Bone marrow aspirate smear · 40× oil immersion · cropped around one cell — 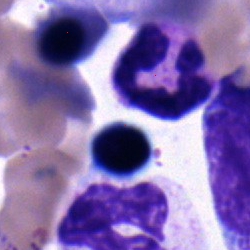

The cell shown is a lymphocyte.